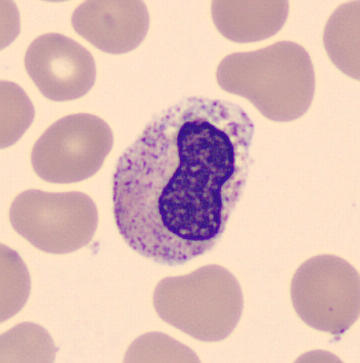

{"cell_type": "band-form neutrophil", "lineage": "myeloid"}

Preparation: Peripheral blood film. 360×363.